Bone marrow smear
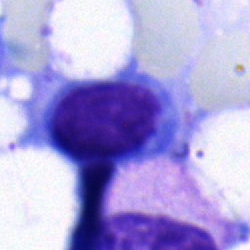
Lymphocyte.